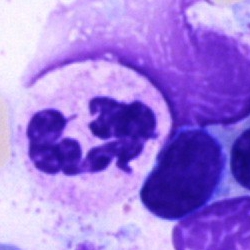Specimen: bone marrow smear.
Cell: polymorphonuclear neutrophil.
Lineage: myeloid.